Bone marrow aspirate smear: 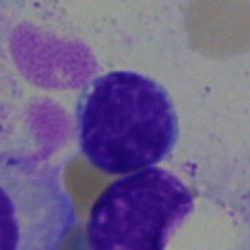Specimen: bone marrow aspirate smear.
Classification: lymphocyte.